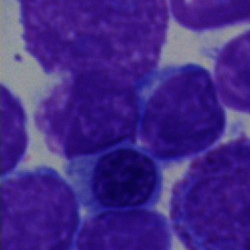 A lymphocyte on a bone marrow smear.